Cropped around one cell. Bone marrow aspirate smear:
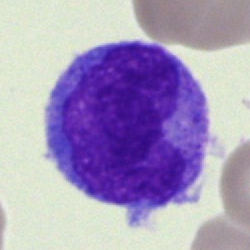

Specimen: bone marrow smear.
Morphological class: monocyte.